Bone marrow aspirate smear — 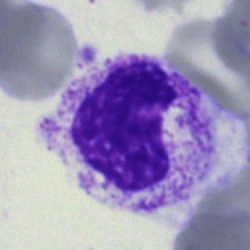
The cell shown is a metamyelocyte.